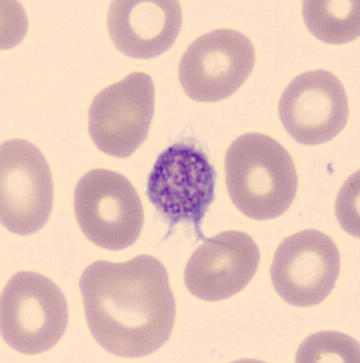
Acquisition: 360 by 363 pixels · CellaVision DM96 · peripheral blood film.

Q: What is shown here?
A: This is a platelet.